Bone marrow aspirate smear; brightfield, 40× oil-immersion objective; Pappenheim-stained: 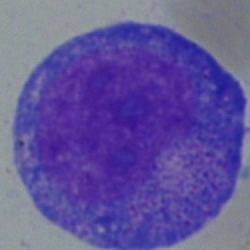 Specimen: bone marrow aspirate smear.
Cell type: promyelocyte.